Bone marrow smear: 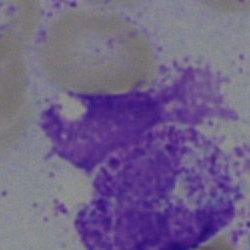

Impression → artifact.